May-Grünwald-Giemsa stain · bone marrow aspirate smear — 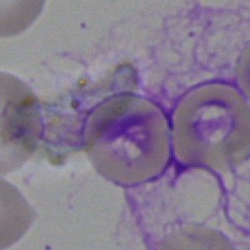Q: What is shown here?
A: It is an artifact.